250×250 px; bone marrow smear: 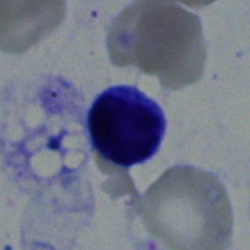Morphological class = lymphocyte.